Bone marrow aspirate smear — 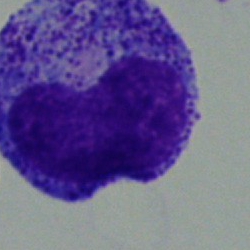
Specimen: bone marrow aspirate smear.
Classification: progranulocyte.
Lineage: myeloid.